Single-cell crop · bone marrow smear — 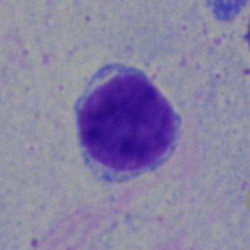 Specimen: bone marrow aspirate smear.
Cell type: lymphocyte.
Lineage: lymphoid.